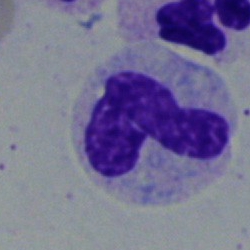Cell — stab cell.